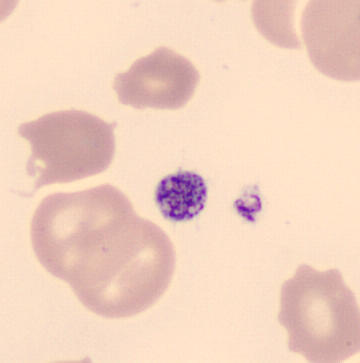Acquisition: Peripheral blood smear.
Cell type = thrombocyte.